Peripheral blood smear:
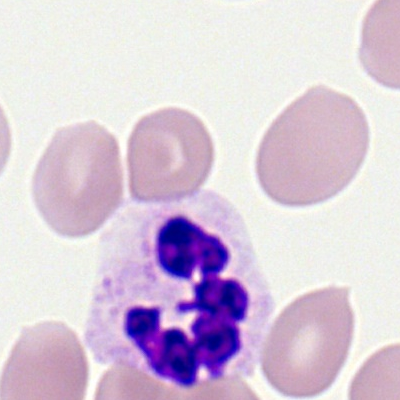 The cell is neutrophil (segmented).